Romanowsky-stained · cell of interest centered in the field · peripheral blood film
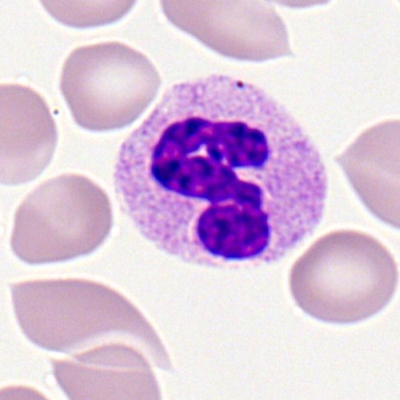 Morphology consistent with a segmented neutrophil.